Peripheral blood film; CellaVision DM96 digital cell image; 360 by 363 pixels — 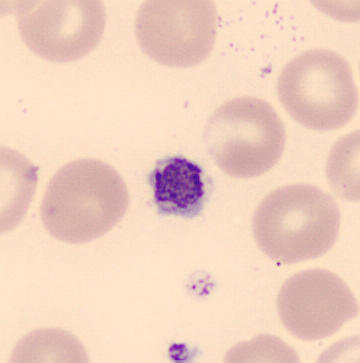
Specimen: peripheral blood smear.
Cell type: thrombocyte.